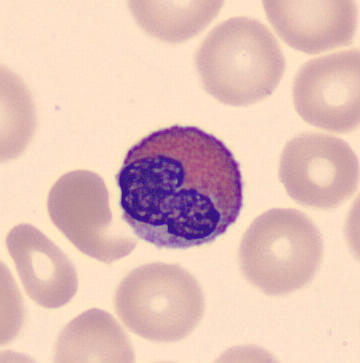
Q: What is shown here?
A: This is an eosinophilic granulocyte. Preparation: CellaVision DM96 digital cell image. Peripheral blood film.